Brightfield microscopy, 40× oil immersion · bone marrow aspirate smear · May-Grünwald-Giemsa stain
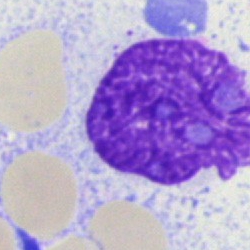
Q: What is shown here?
A: Artefact.